Bone marrow aspirate smear: 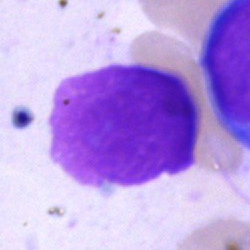 Cell: artefact.